Brightfield microscopy, 40× oil immersion. Cropped around one cell. Bone marrow aspirate smear: 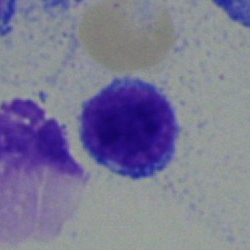

Specimen: bone marrow aspirate smear.
Morphological class: lymphocyte.